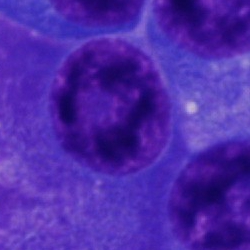
Impression → plasmacyte.